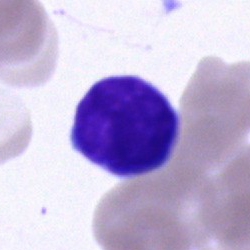
Specimen: bone marrow aspirate smear.
Morphological class: lymphocyte.